Bone marrow smear; 40× oil immersion:
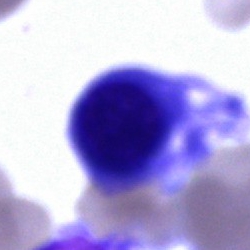
Q: What is shown here?
A: Unidentifiable cell.